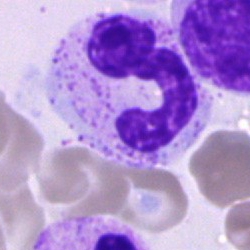 Specimen: bone marrow aspirate smear.
Morphological class: neutrophil (segmented).